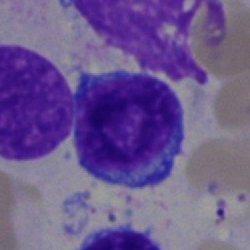 {"cell_type": "lymphocyte"}